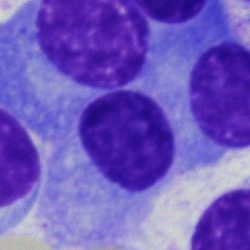 A plasmacyte.